250×250 · bone marrow aspirate smear — 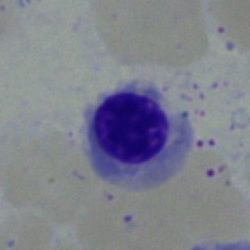 Q: Identify the cell.
A: A nucleated red cell.